Peripheral blood smear:
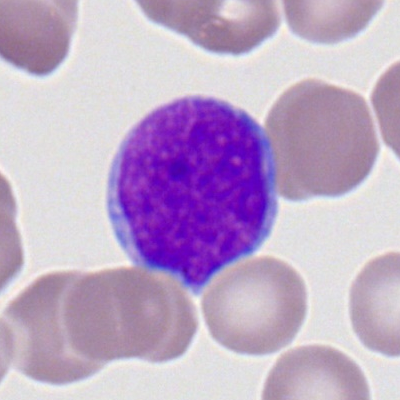

This is a myeloid blast.